Bone marrow smear — 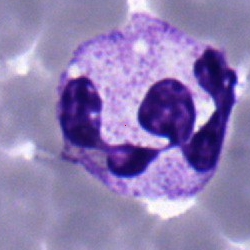
Q: What type of cell is this?
A: A neutrophil (segmented).